Bone marrow aspirate smear:
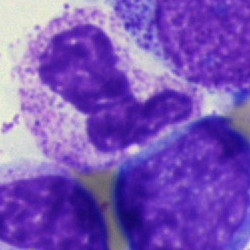Classification = stab cell.